Bone marrow smear:
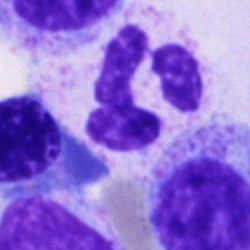 Showing a neutrophil (segmented).